Bone marrow aspirate smear: 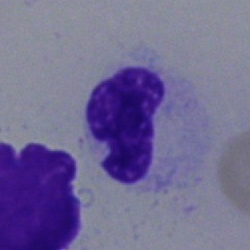

The morphological class is segmented neutrophil.